Bone marrow smear: 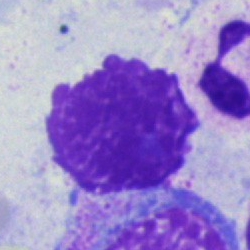
Cell at the center identified as an artifact.